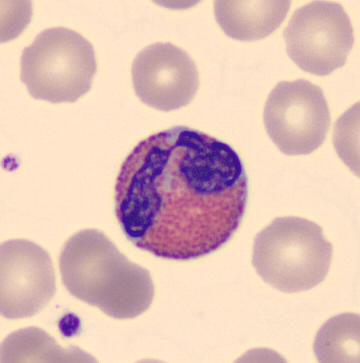
The cell shown is an eosinophil.